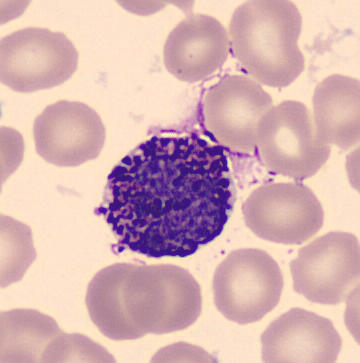Acquisition: Peripheral blood film; 360 by 363 pixels; CellaVision DM96. Morphological class = basophilic granulocyte.